250×250 px; bone marrow smear
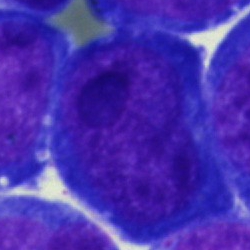 {"cell_type": "pronormoblast", "lineage": "erythroid"}